Bone marrow smear: 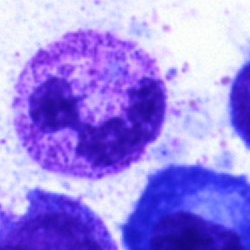 Morphology → segmented neutrophil.